Field centered on one cell; bone marrow aspirate smear — 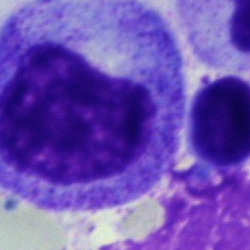Classification = promyelocyte.